Bone marrow smear. 250 by 250 pixels:
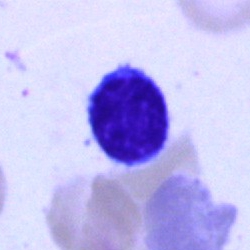

This is a lymphocyte.